Bone marrow smear.
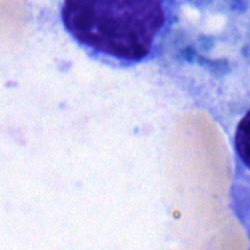 Cell = lymphocyte.